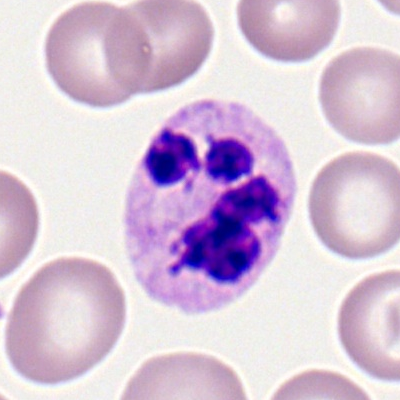

Morphology consistent with a polymorphonuclear neutrophil.